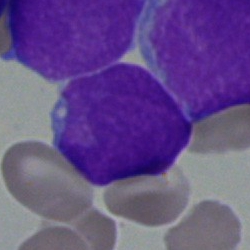Classification = blast cell.